Field centered on one cell; peripheral blood smear
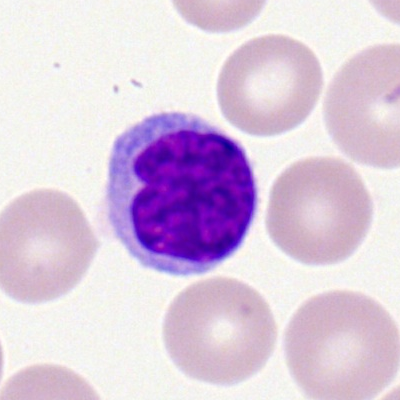

{"cell_type": "lymphocyte"}